Bone marrow aspirate smear — 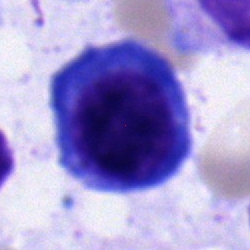This is a nucleated red blood cell.